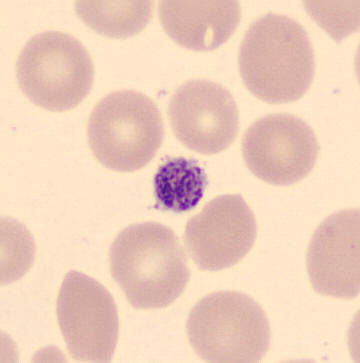Image: Automated cell imaging (CellaVision DM96); peripheral blood film.

Cell type = platelet.